Image size 400×400 · peripheral blood film · 100× objective, oil immersion: 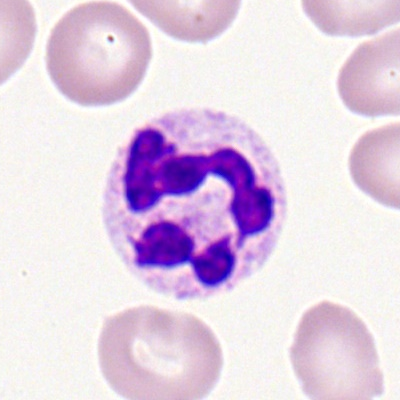

Showing a polymorphonuclear neutrophil.